Pappenheim-stained; 250×250 px; bone marrow aspirate smear — 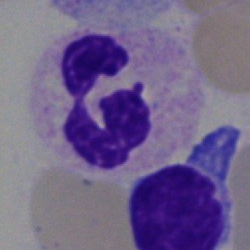

Specimen: bone marrow aspirate smear.
Cell type: neutrophil (segmented).